Bone marrow smear. Field centered on one cell
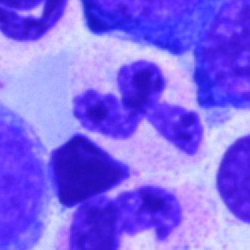

Showing a polymorphonuclear neutrophil.